Bone marrow aspirate smear. 40× objective, oil immersion.
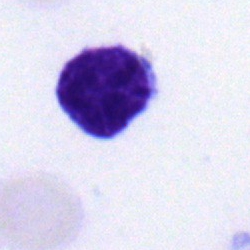

Morphology — lymphocyte.